Bone marrow aspirate smear:
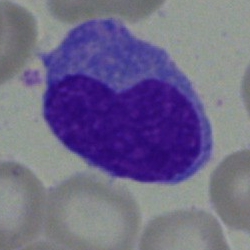

Specimen: bone marrow smear.
Cell: monocyte.